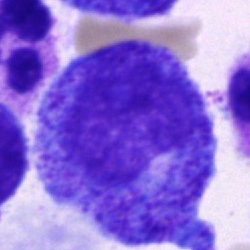

Promyelocyte.